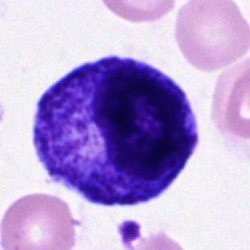
Morphology consistent with a progranulocyte.